Bone marrow smear:
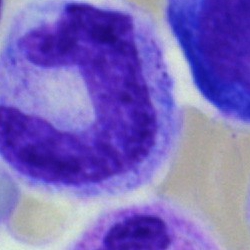

A band-form neutrophil.